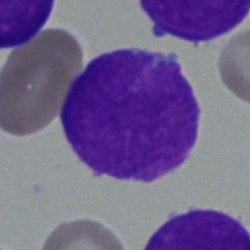

Q: What cell is this?
A: It is a blast cell.